40× objective, oil immersion. Single-cell crop. Bone marrow smear — 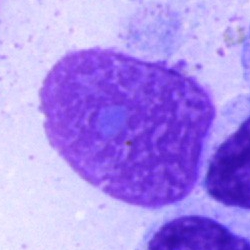The cell shown is an artifact.